Bone marrow smear:
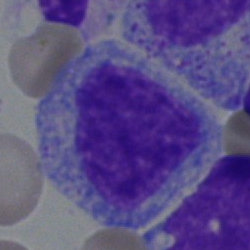
Morphology consistent with a myelocyte.